Bone marrow smear. Field centered on one cell. 250×250
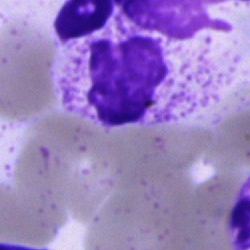
Cell at the center identified as a polymorphonuclear neutrophil.